Bone marrow aspirate smear
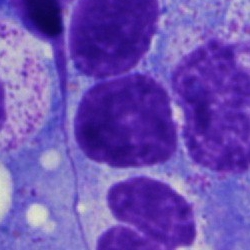
Morphology consistent with an artefact.